Brightfield, 40× oil-immersion objective; bone marrow smear
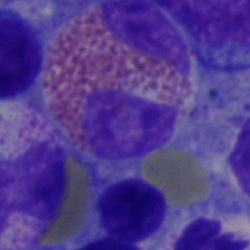
Cell at the center identified as an eosinophilic granulocyte.